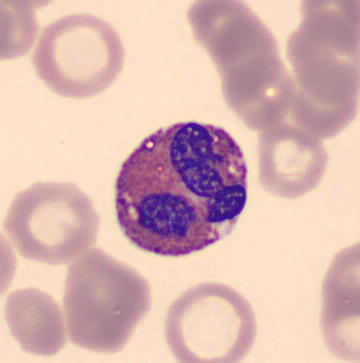Preparation: Peripheral blood film.
Cell — eosinophil.